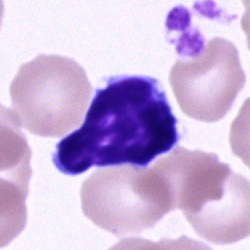

Classification — lymphocyte.